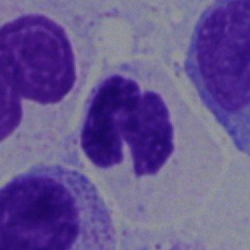
A polymorphonuclear neutrophil on a bone marrow smear.